250×250 px. Bone marrow aspirate smear. Cell of interest centered in the field — 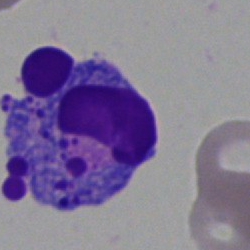 Classification: artefact.